Bone marrow aspirate smear. Field centered on one cell: 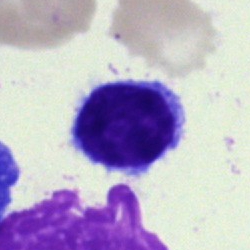

Q: What is the morphological classification of this cell?
A: It is a lymphocyte.